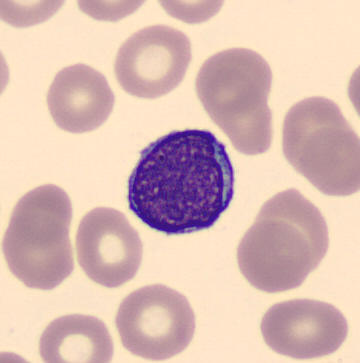

Preparation: MGG stain. Field centered on one cell. Peripheral blood smear.
Impression — lymphocyte.